Peripheral blood film: 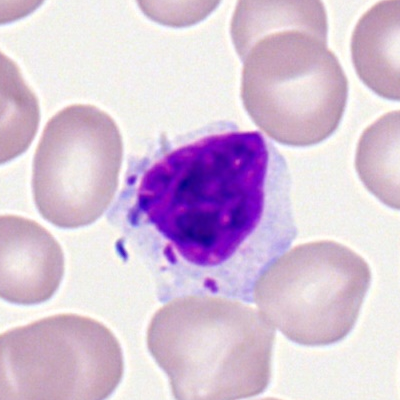
Q: Which cell type is shown here?
A: Lymphocyte.